Pappenheim-stained · cell of interest centered in the field · bone marrow aspirate smear.
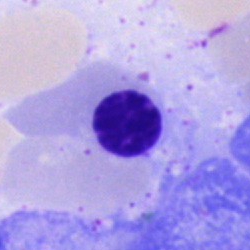Q: What is the morphological classification of this cell?
A: This is a nucleated red cell.